Bone marrow aspirate smear
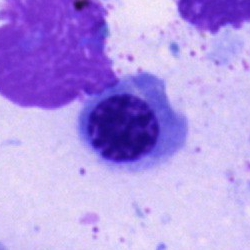An erythroblast.